Bone marrow smear; brightfield, 40× oil-immersion objective; Pappenheim-stained.
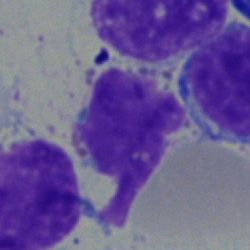

Morphology consistent with a lymphocyte.